Peripheral blood smear — 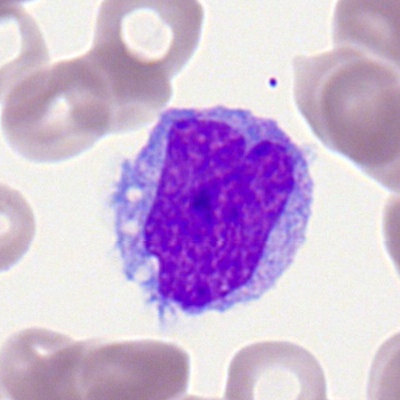Q: What is shown here?
A: Monocyte.